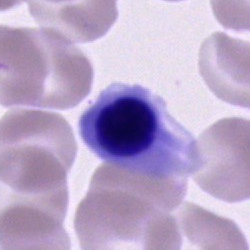
A nucleated red cell on a bone marrow smear.